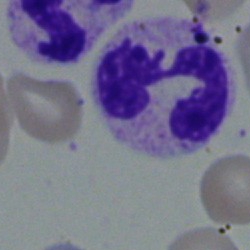 Impression → neutrophil (segmented).